Brightfield, 40× oil-immersion objective · bone marrow aspirate smear
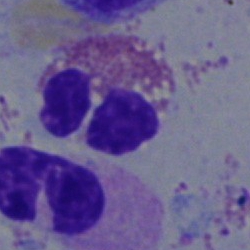
Eosinophilic granulocyte.